Bone marrow smear; image size 250×250; brightfield microscopy, 40× oil immersion
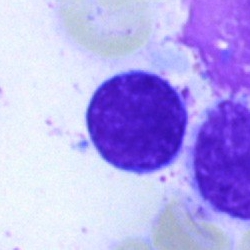
Morphology — lymphocyte.